Bone marrow aspirate smear
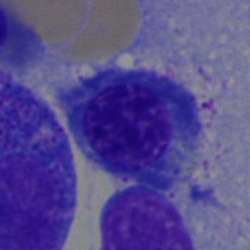
Cell: nucleated red blood cell.